250×250 px; bone marrow aspirate smear: 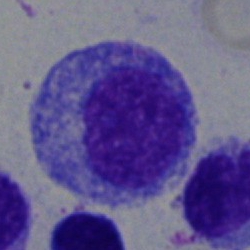

{"cell_type": "progranulocyte", "lineage": "myeloid"}